Bone marrow smear
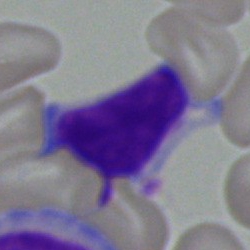This is a lymphocyte.